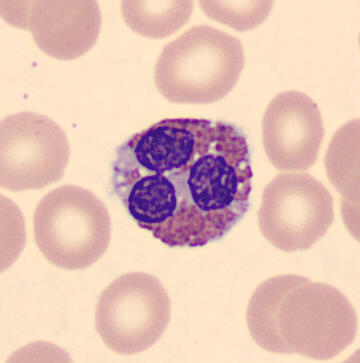

Morphology → eosinophilic granulocyte. Peripheral blood film.